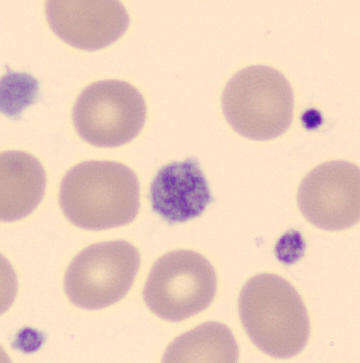 Morphology consistent with a platelet.

360×363; peripheral blood film.